Cell of interest centered in the field; bone marrow aspirate smear:
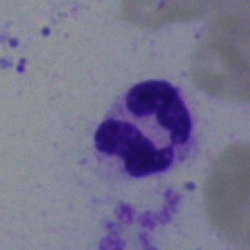 This is a neutrophil (segmented).